Peripheral blood smear; field centered on one cell
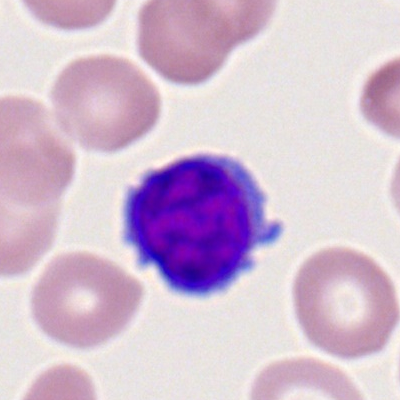

Impression — typical lymphocyte.